Bone marrow aspirate smear — 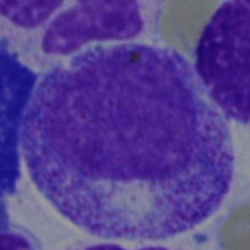
A progranulocyte.